Peripheral blood smear
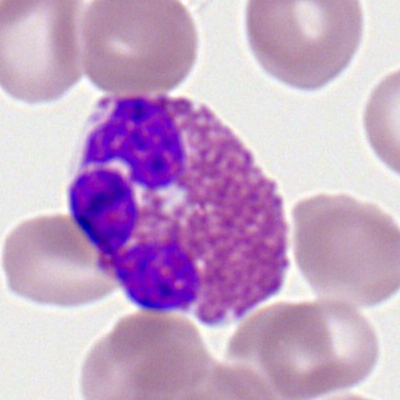Cell type = eosinophilic granulocyte.